Bone marrow smear
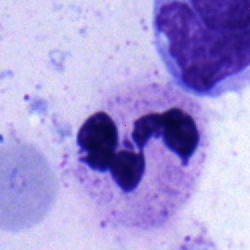
The classification is polymorphonuclear neutrophil.